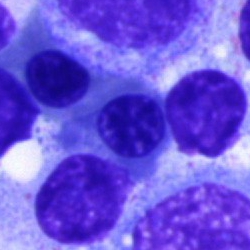 Morphology — erythroblast.